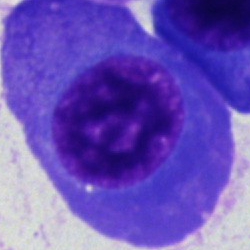

This is a plasmacyte.